Image size 250×250; bone marrow smear — 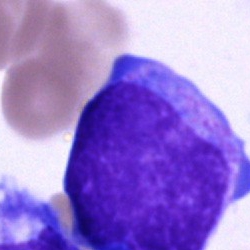 Q: What is the morphological classification of this cell?
A: It is a blast.